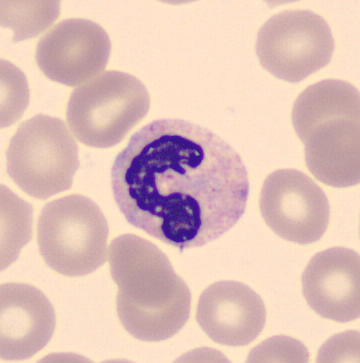Showing a neutrophil (segmented). Image: Peripheral blood smear.